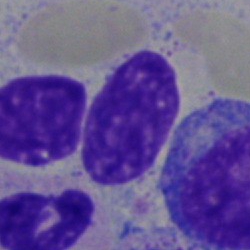 Showing an artifact.